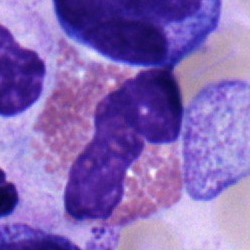Specimen: bone marrow aspirate smear.
Classification: eosinophilic granulocyte.